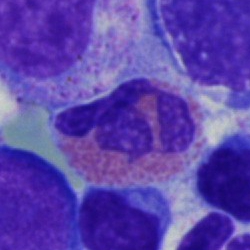Cell type: eosinophilic granulocyte.